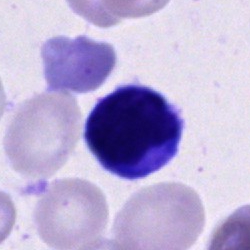

{"cell_type": "unidentifiable cell"}